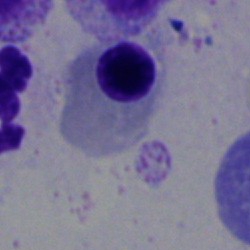
Specimen: bone marrow smear.
Morphological class: nucleated red cell.
Lineage: erythroid.